Bone marrow smear
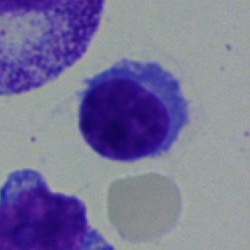The cell type is lymphocyte.